Bone marrow smear.
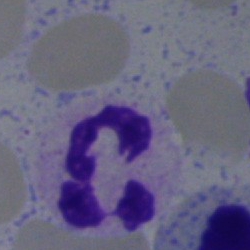
The cell shown is a polymorphonuclear neutrophil.